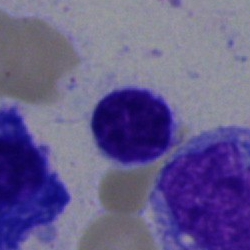{"cell_type": "lymphocyte"}